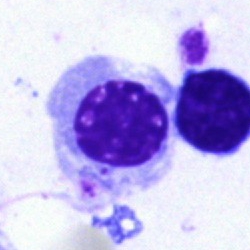
Morphology → erythroblast.